Bone marrow aspirate smear — 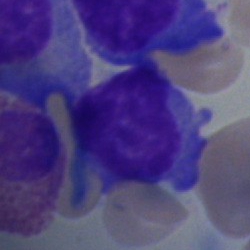 Cell type = plasmacyte.